Bone marrow aspirate smear. 40× objective, oil immersion:
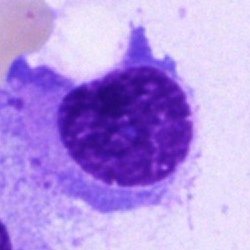This is a plasma cell.